Bone marrow smear.
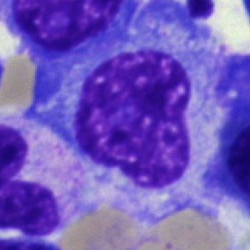

{"cell_type": "plasma cell"}